Peripheral blood smear; cropped around one cell — 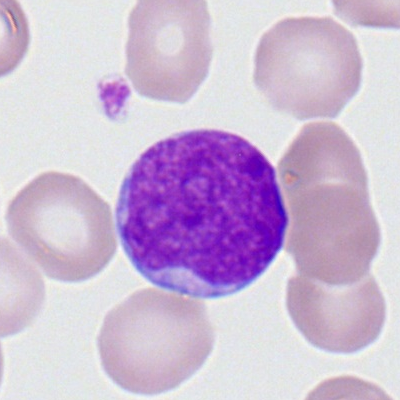
Morphological class: myeloid blast.